Peripheral blood film: 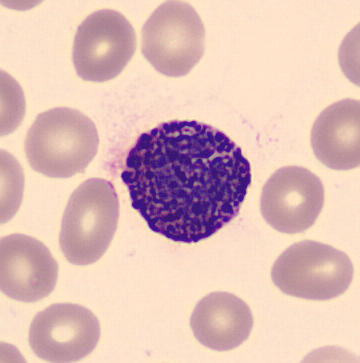{"cell_type": "basophil", "lineage": "myeloid"}